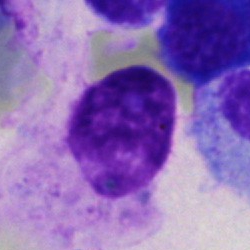Morphology → artifact.